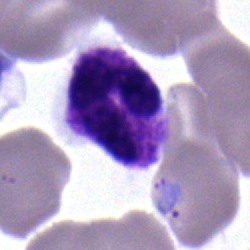 Q: What cell is this?
A: It is a neutrophil (band).